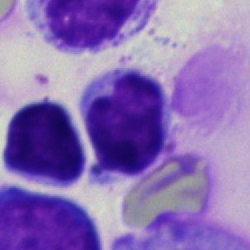
{"cell_type": "lymphocyte", "lineage": "lymphoid"}